Bone marrow smear.
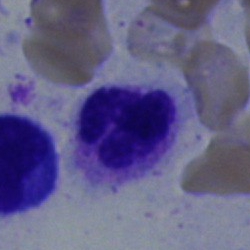 A segmented neutrophil.